Bone marrow aspirate smear — 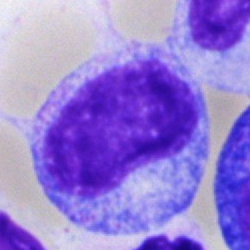 Q: What type of cell is this?
A: This is a promyelocyte.